Field centered on one cell. Bone marrow smear:
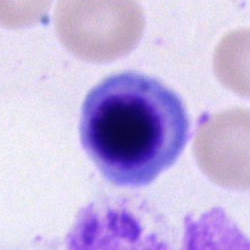
This is an erythroblast.